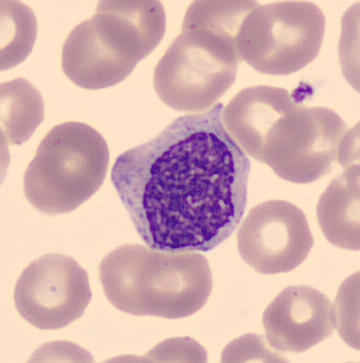 The cell is myelocyte.

Preparation: CellaVision DM96 digital cell image · peripheral blood smear.